Bone marrow smear:
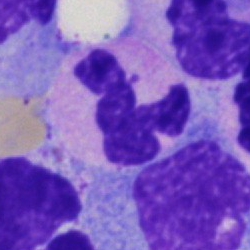

Classification: polymorphonuclear neutrophil.